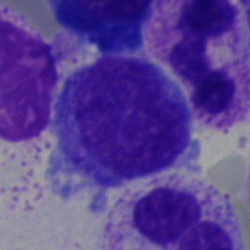Morphological class: lymphocyte.